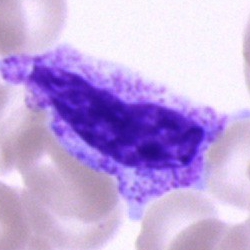Classification: unidentifiable cell.